Bone marrow aspirate smear · May-Grünwald-Giemsa/Pappenheim stain · single-cell crop.
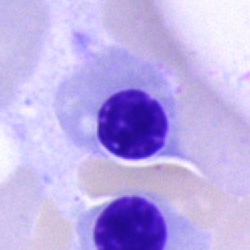
{"cell_type": "nucleated red cell", "lineage": "erythroid"}